250×250 · bone marrow aspirate smear: 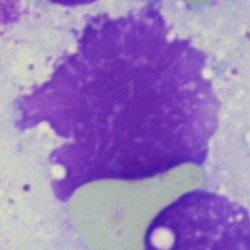

Morphology → artefact.